Bone marrow smear:
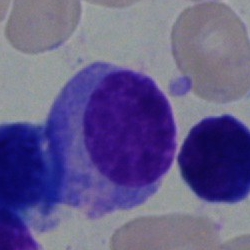Showing a plasma cell.